Bone marrow smear.
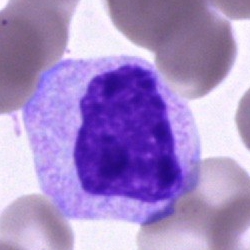 {"cell_type": "unidentifiable cell"}